Peripheral blood smear.
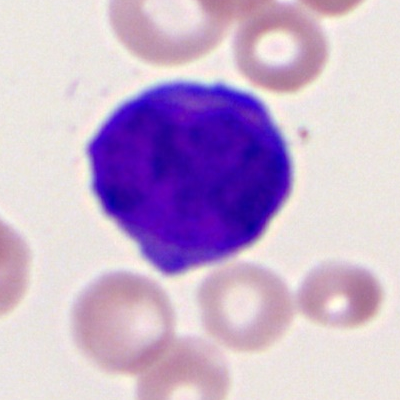

Cell type = myeloid blast.